Bone marrow smear · Pappenheim-stained — 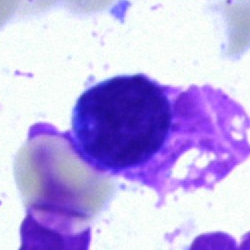
Showing an artefact.